Bone marrow aspirate smear:
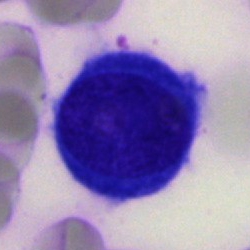 Q: Which cell type is shown here?
A: It is a blast cell.